Bone marrow aspirate smear · 250 by 250 pixels · single-cell crop: 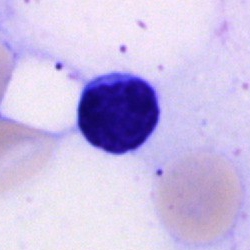Impression → lymphocyte.